Bone marrow smear:
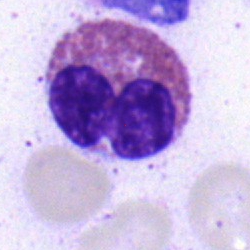
The morphological class is eosinophil.